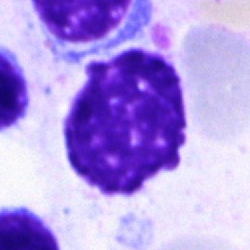

The cell shown is an artifact.